Bone marrow smear: 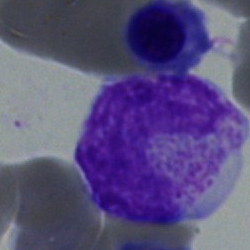Morphology consistent with a band-form neutrophil.